Bone marrow smear:
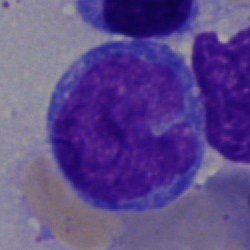

Monocyte.